250 by 250 pixels; bone marrow aspirate smear:
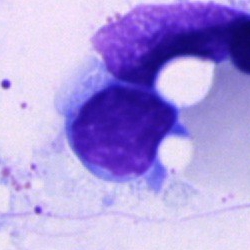
Cell at the center identified as a lymphocyte.